Bone marrow smear:
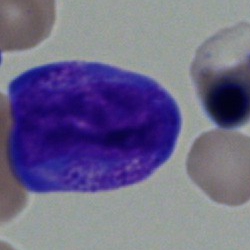
The morphological class is progranulocyte.